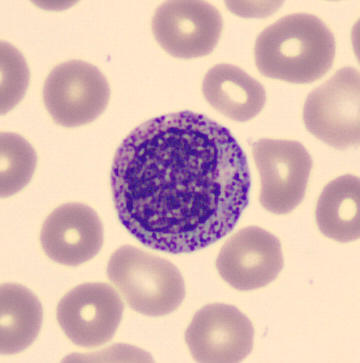 Cell — myelocyte.